Bone marrow smear: 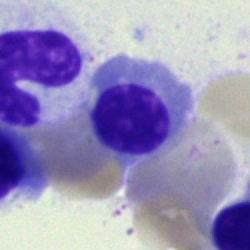 Morphology consistent with a nucleated red blood cell.